Bone marrow smear.
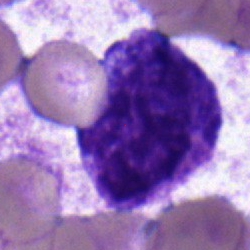 Q: What type of cell is this?
A: It is a myelocyte.